Bone marrow smear. 40× objective, oil immersion: 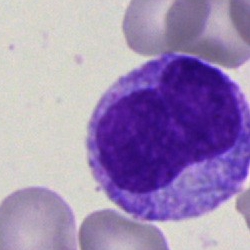
Specimen: bone marrow smear.
Cell: metamyelocyte.